Cell of interest centered in the field · bone marrow aspirate smear
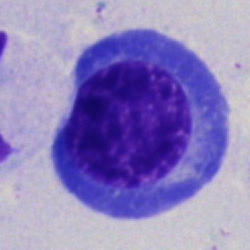

Specimen: bone marrow smear.
Classification: nucleated red blood cell.